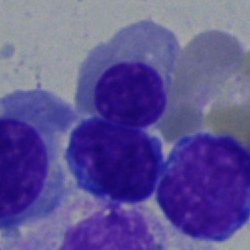Specimen: bone marrow smear.
Classification: nucleated red blood cell.